Peripheral blood smear: 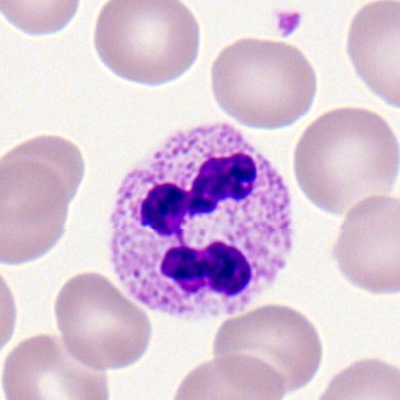
Segmented neutrophil.